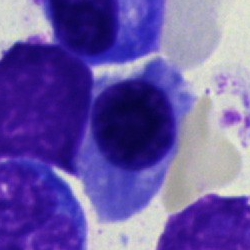Cell — normoblast.